Bone marrow smear.
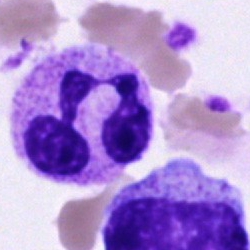 {"cell_type": "polymorphonuclear neutrophil"}